Bone marrow aspirate smear — 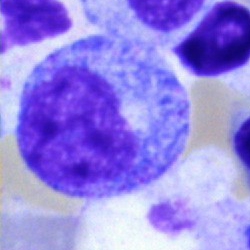
A promyelocyte.